Bone marrow aspirate smear; 40× objective, oil immersion; cell of interest centered in the field.
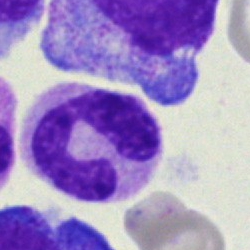A polymorphonuclear neutrophil.